Pappenheim-stained · bone marrow smear.
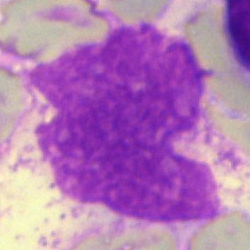 The classification is artefact.